Single-cell crop. Bone marrow smear.
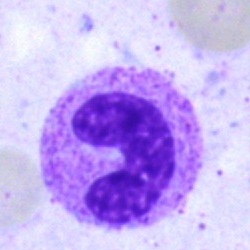
Cell type — band neutrophil.